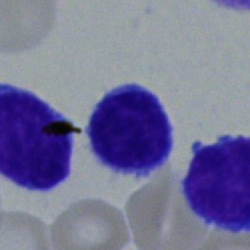

Specimen: bone marrow aspirate smear.
Classification: lymphocyte.
Lineage: lymphoid.